Bone marrow smear. 250 by 250 pixels: 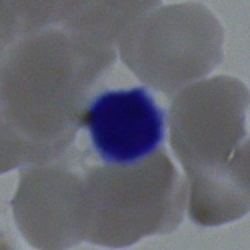Specimen: bone marrow aspirate smear.
Cell: lymphocyte.